Single-cell crop; bone marrow smear
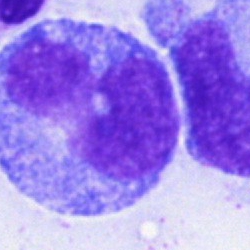
Cell at the center identified as a monocyte.